Bone marrow smear: 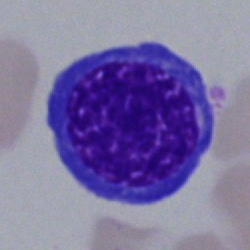Q: What is shown here?
A: A nucleated red blood cell.